Bone marrow aspirate smear.
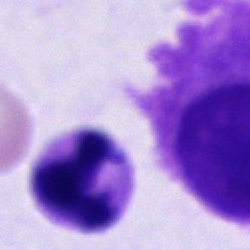Specimen: bone marrow smear.
Classification: neutrophil (segmented).